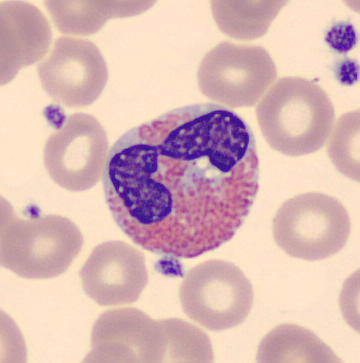Morphology consistent with an eosinophilic granulocyte. Preparation: Peripheral blood film.